Cell of interest centered in the field · bone marrow aspirate smear
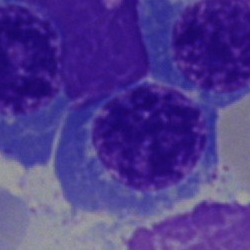Impression — nucleated red blood cell.